Cropped around one cell; bone marrow aspirate smear: 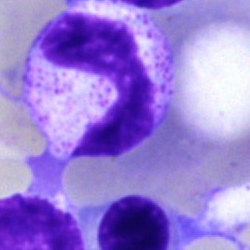 Specimen: bone marrow aspirate smear.
Cell type: stab cell.
Lineage: myeloid.